Bone marrow smear: 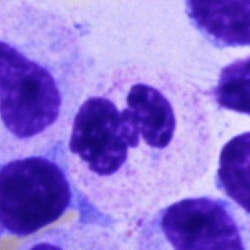Morphology consistent with a neutrophil (segmented).